Cropped around one cell; bone marrow smear; Pappenheim-stained — 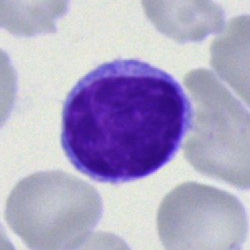 This is a lymphocyte.